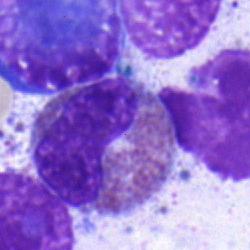 Specimen: bone marrow aspirate smear.
Cell: eosinophil.
Lineage: myeloid.